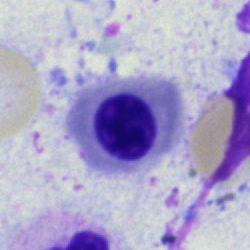Q: What is shown here?
A: Nucleated red blood cell.